Single-cell crop. 40× oil immersion. Bone marrow aspirate smear — 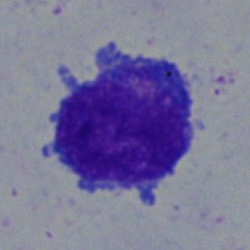Blast.